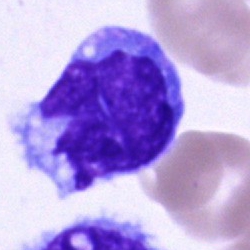
Impression — monocyte.